Bone marrow smear:
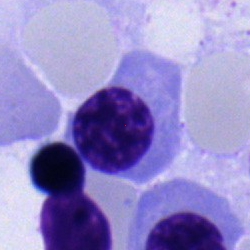 Specimen: bone marrow aspirate smear.
Morphological class: nucleated red blood cell.